Bone marrow smear:
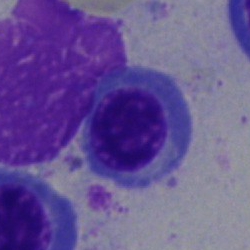An erythroblast.